Cell of interest centered in the field; bone marrow smear:
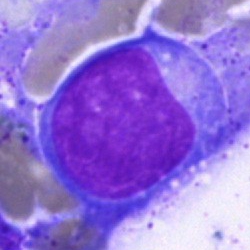

Q: What is the morphological classification of this cell?
A: It is a blast.